Bone marrow smear. Field centered on one cell:
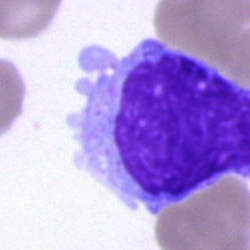 Q: What cell is this?
A: A monocyte.